Bone marrow smear.
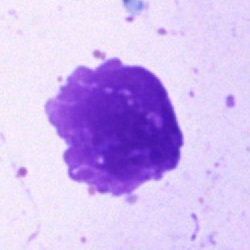

Impression → artefact.